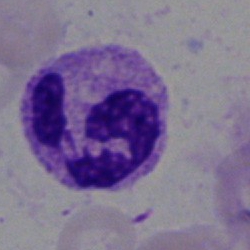 Specimen: bone marrow smear.
Morphological class: segmented neutrophil.
Lineage: myeloid.